Bone marrow aspirate smear.
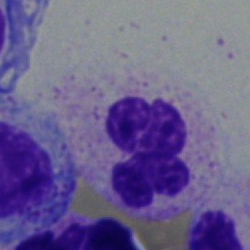{"cell_type": "segmented neutrophil"}